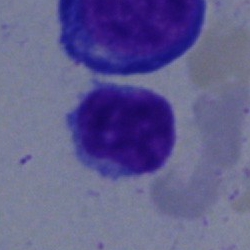Bone marrow aspirate smear, cell at the center — lymphocyte.